Bone marrow smear:
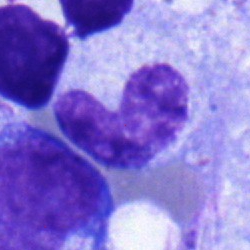 Cell type — neutrophil (band).